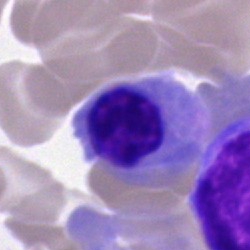 Impression → erythroblast.